Pappenheim-stained. Bone marrow aspirate smear. Image size 250×250: 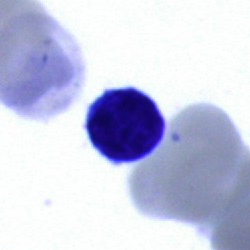Impression → artifact.